Brightfield, 40× oil-immersion objective; bone marrow aspirate smear: 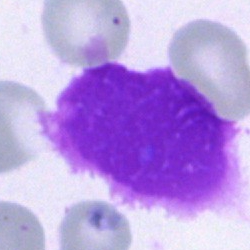An artefact.